Bone marrow smear: 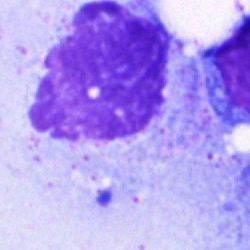Classification = artefact.